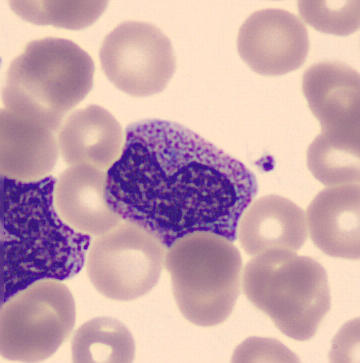 Impression → metamyelocyte. Image: 360×363 · peripheral blood smear.